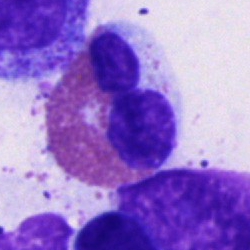 Cell — eosinophilic granulocyte.